Bone marrow smear — 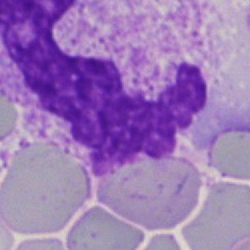Morphology — artifact.